Peripheral blood film; image size 400×400; cropped around one cell
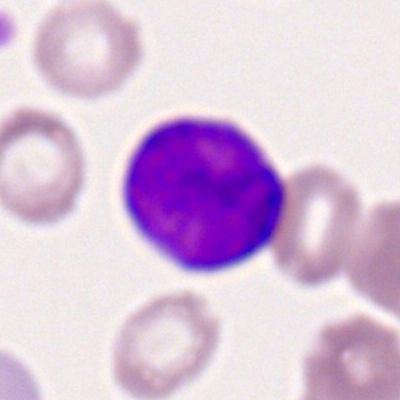{"cell_type": "myeloblast", "lineage": "myeloid"}